Cropped around one cell. Bone marrow smear
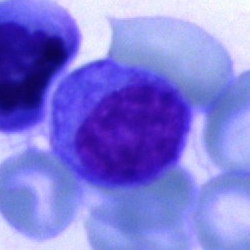 Specimen: bone marrow aspirate smear.
Classification: plasma cell.
Lineage: lymphoid.